Bone marrow smear; cropped around one cell.
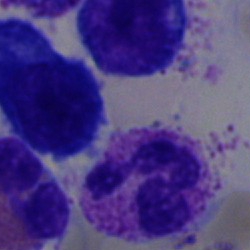

Segmented neutrophil.